40× oil immersion; MGG-stained; bone marrow smear
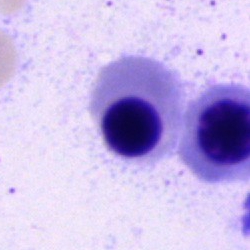
This is a normoblast.